Bone marrow smear: 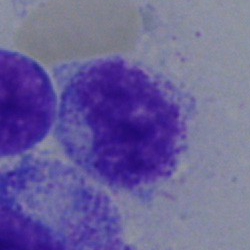 The cell shown is a progranulocyte.